Bone marrow aspirate smear; MGG-stained
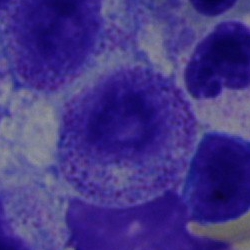 Q: Identify the cell.
A: Myelocyte.